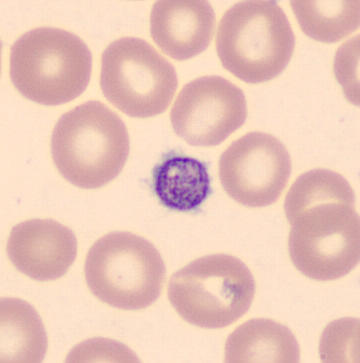
Specimen: peripheral blood smear.
Cell type: platelet.